Bone marrow smear · 250 by 250 pixels — 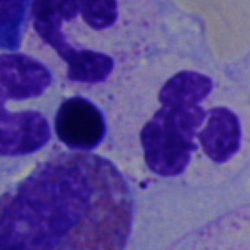
Cell type: neutrophil (segmented).